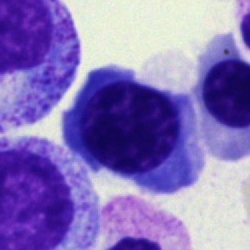

Q: What type of cell is this?
A: An erythroblast.